Bone marrow smear: 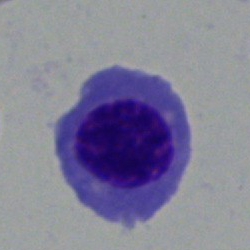

Impression — normoblast.